Image size 250×250. Bone marrow smear
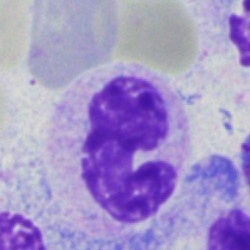Q: What type of cell is this?
A: This is a band-form neutrophil.